Bone marrow smear.
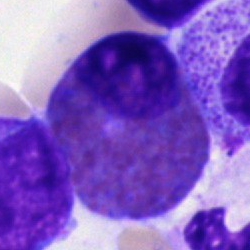

Cell type = eosinophilic granulocyte.